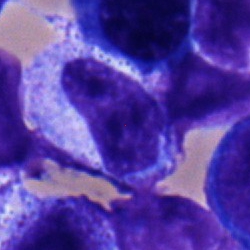 Cell at the center identified as a myelocyte.